Peripheral blood film · 400 by 400 pixels
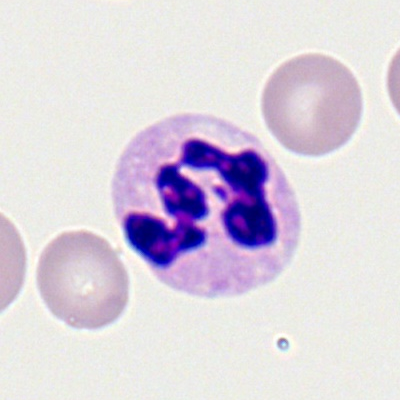 Morphological class — polymorphonuclear neutrophil.